Bone marrow aspirate smear · brightfield microscopy, 40× oil immersion · 250×250 px:
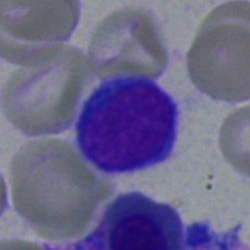
Q: What type of cell is this?
A: This is a lymphocyte.